MGG-stained · bone marrow smear:
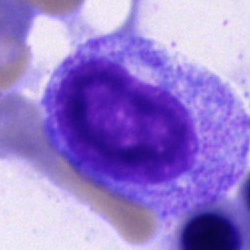

Morphology → promyelocyte.